Bone marrow aspirate smear.
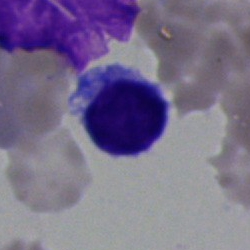Morphology — lymphocyte.